Bone marrow aspirate smear
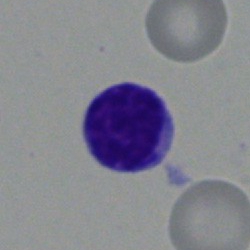 Q: What is the morphological classification of this cell?
A: A lymphocyte.